Bone marrow aspirate smear · brightfield, 40× oil-immersion objective: 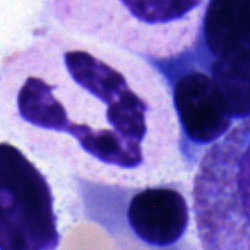Cell — neutrophil (segmented).